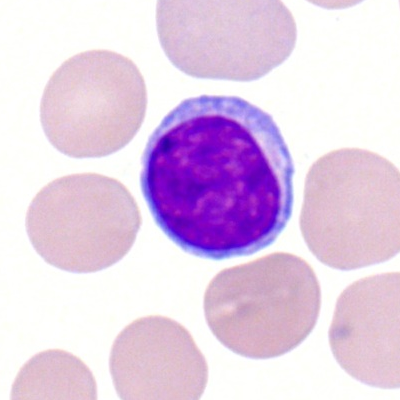

Specimen: peripheral blood film.
Cell: lymphocyte.